Bone marrow smear
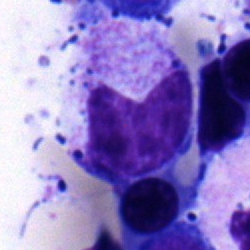

Metamyelocyte.